Pappenheim-stained; bone marrow smear:
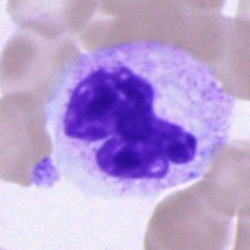The cell shown is a segmented neutrophil.